Bone marrow smear. Cell of interest centered in the field.
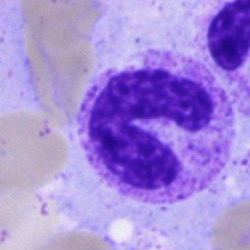 Impression → band neutrophil.